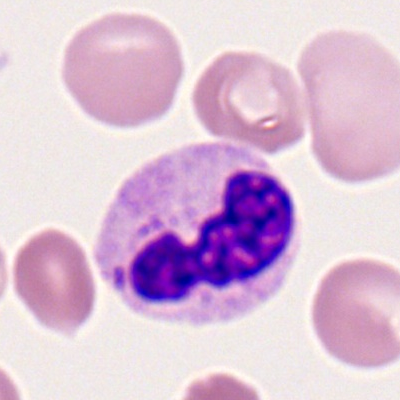Morphological class — neutrophil (segmented).